Bone marrow smear · cropped around one cell · brightfield microscopy, 40× oil immersion:
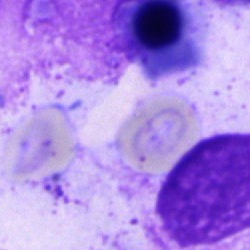

Morphology consistent with an artefact.